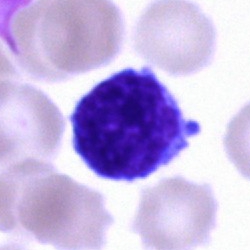

The morphological class is lymphocyte.